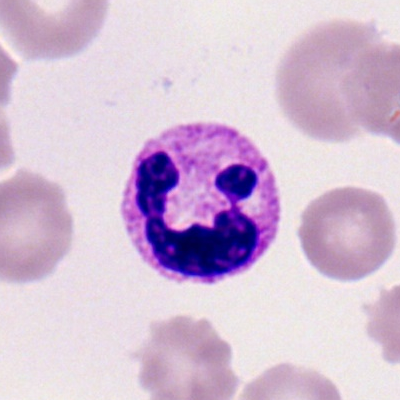Q: What is the morphological classification of this cell?
A: Segmented neutrophil.